Bone marrow aspirate smear.
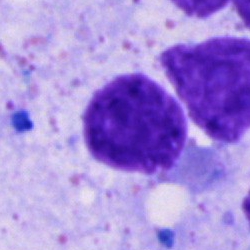
The classification is artefact.